Peripheral blood film.
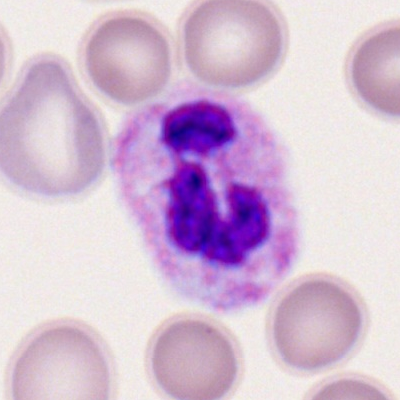 Specimen: peripheral blood film.
Cell type: segmented neutrophil.